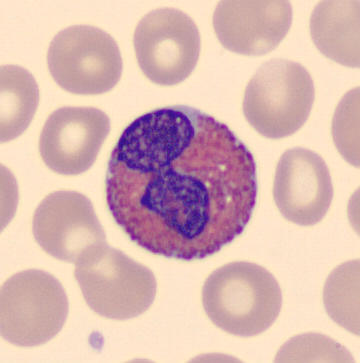Cell at the center identified as an eosinophilic granulocyte.